Bone marrow smear
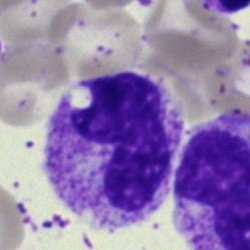

The morphological class is stab cell.